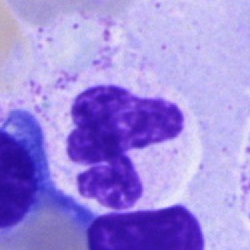
{"cell_type": "neutrophil (segmented)", "lineage": "myeloid"}